Pappenheim-stained; bone marrow smear
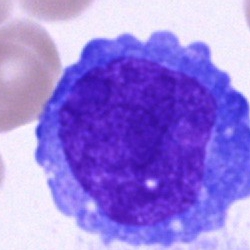Blast cell.